Bone marrow smear · single-cell crop.
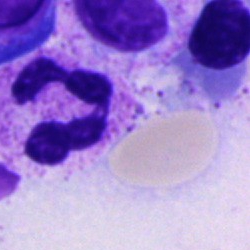 Cell type — segmented neutrophil.